Bone marrow smear.
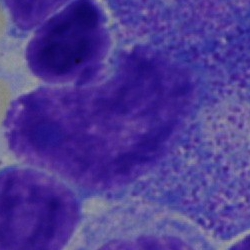 Q: What type of cell is this?
A: It is a promyelocyte.